Peripheral blood smear: 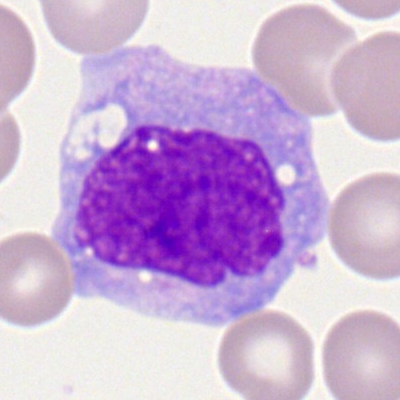

Showing a monocyte.